Bone marrow smear. Field centered on one cell — 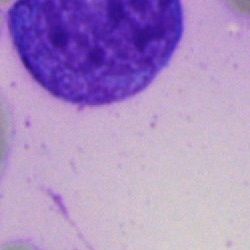 An artefact.